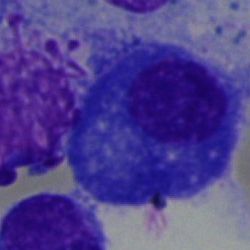 Cell — plasmacyte.